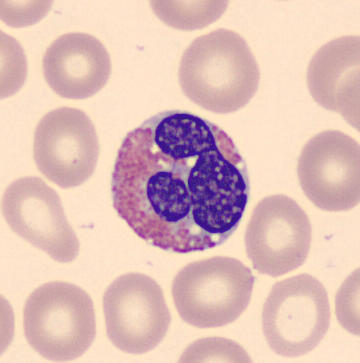 Q: What is this?
A: It is an eosinophil.